Bone marrow aspirate smear; 250×250 px — 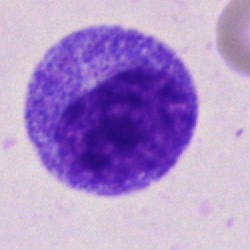Cell = myelocyte.